Bone marrow smear. 40× oil immersion. 250×250 px.
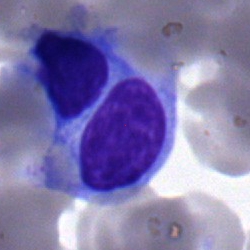

{"cell_type": "monocyte"}